Bone marrow aspirate smear.
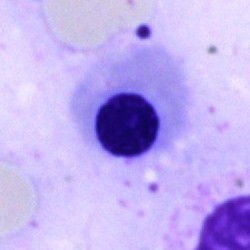Q: What type of cell is this?
A: Nucleated red blood cell.